Bone marrow smear. May-Grünwald-Giemsa/Pappenheim stain — 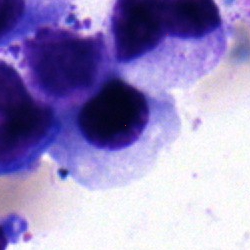 Cell type = erythroblast.